Bone marrow aspirate smear · 250×250 px · field centered on one cell
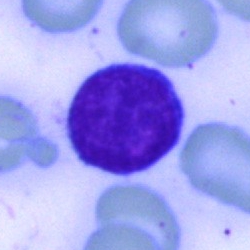

The cell shown is a lymphocyte.